Cropped around one cell. Image size 250×250. Bone marrow aspirate smear:
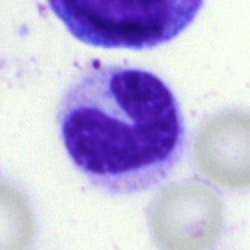 Q: Identify the cell.
A: It is a band neutrophil.